Bone marrow smear.
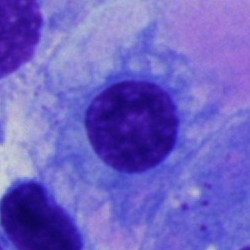

This is a plasmacyte.